Bone marrow aspirate smear: 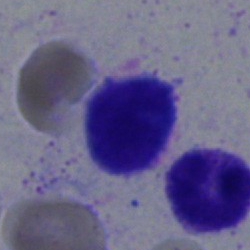
Cell at the center identified as a lymphocyte.